Bone marrow aspirate smear — 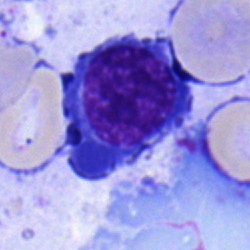

Morphology — normoblast.